250×250 px · bone marrow aspirate smear — 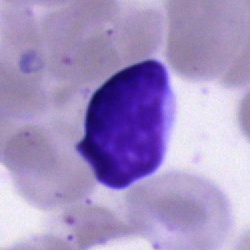Morphology — lymphocyte.